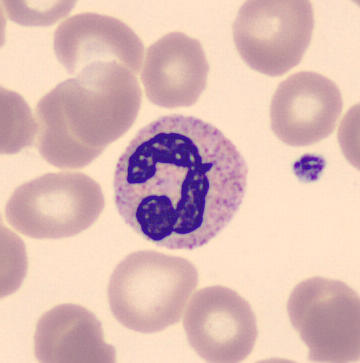 A polymorphonuclear neutrophil.

Preparation: Peripheral blood smear.